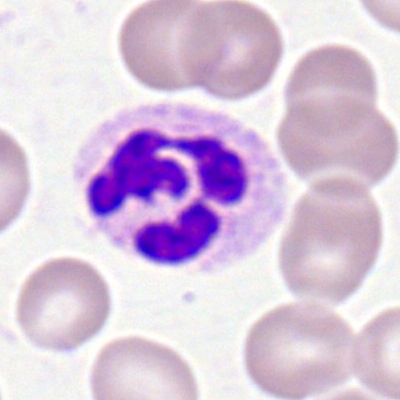
Classification = polymorphonuclear neutrophil.